Bone marrow smear: 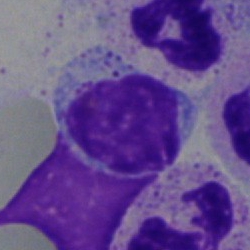
Classification = lymphocyte.